May-Grünwald-Giemsa stain · bone marrow aspirate smear
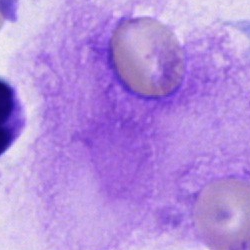This is an artefact.